Romanowsky-type stain. Peripheral blood film.
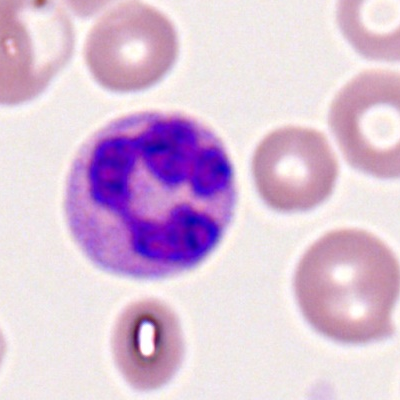
A polymorphonuclear neutrophil.